Bone marrow aspirate smear: 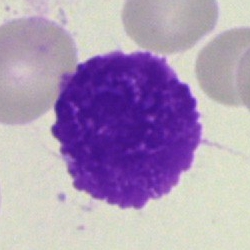 Cell: artefact.